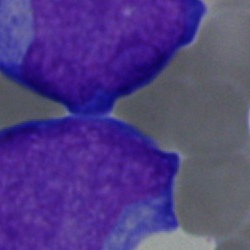Bone marrow smear showing a blast.